Brightfield, 40× oil-immersion objective · bone marrow aspirate smear:
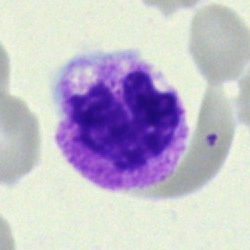Segmented neutrophil.